Bone marrow smear; cropped around one cell: 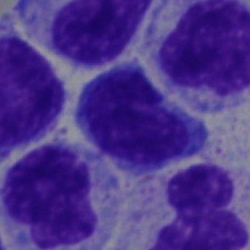 Cell at the center identified as a lymphocyte.